Single-cell crop; bone marrow smear:
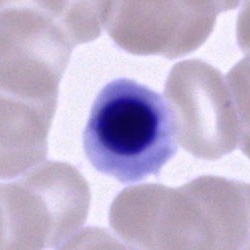
Specimen: bone marrow aspirate smear.
Morphological class: erythroblast.